Cell of interest centered in the field · brightfield microscopy, 40× oil immersion · bone marrow aspirate smear.
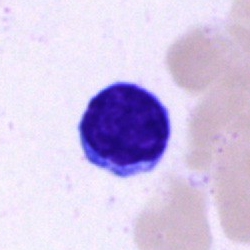 Classification: lymphocyte.